Bone marrow smear; brightfield microscopy, 40× oil immersion:
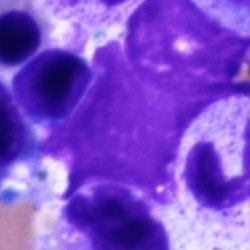

Morphology → artefact.